Romanowsky-type stain · 400×400 · peripheral blood film.
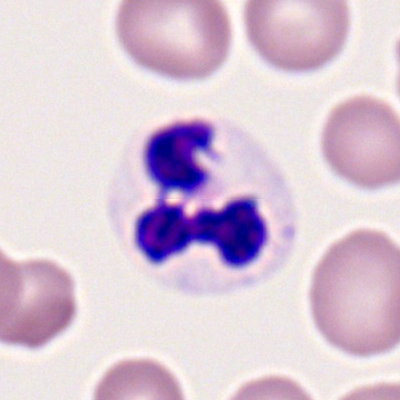 A polymorphonuclear neutrophil.